Bone marrow smear
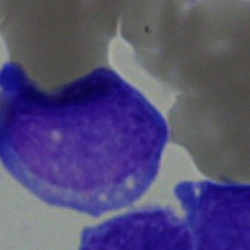
Cell — blast.